Bone marrow smear: 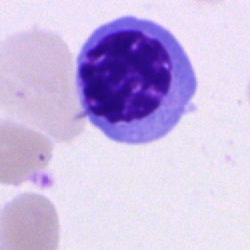 {"cell_type": "nucleated red cell", "lineage": "erythroid"}